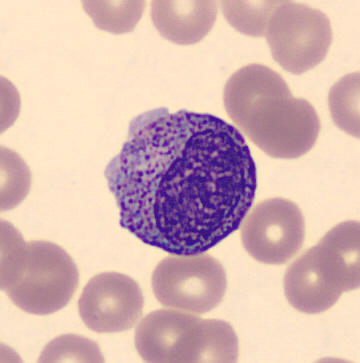

A myelocyte.